Bone marrow aspirate smear:
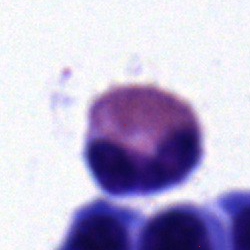
The cell is eosinophilic granulocyte.